Bone marrow aspirate smear · 40× oil immersion — 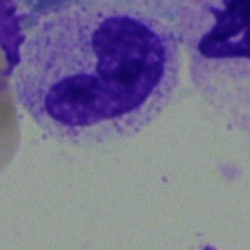
Q: Which cell type is shown here?
A: A neutrophil (band).